Bone marrow smear · brightfield, 40× oil-immersion objective
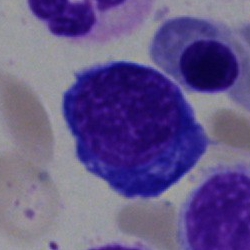Specimen: bone marrow smear.
Cell type: nucleated red blood cell.